Bone marrow smear.
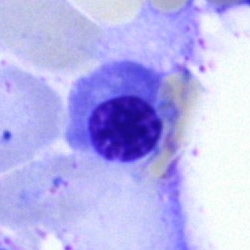
This is a normoblast.